Image size 250×250; May-Grünwald-Giemsa/Pappenheim stain; bone marrow smear:
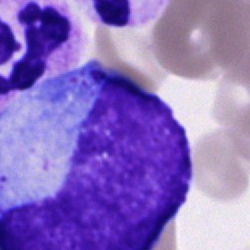
Morphological class = promyelocyte.